Bone marrow aspirate smear · single-cell crop: 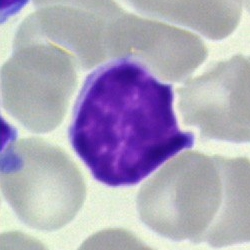A lymphocyte.